250×250 px · bone marrow aspirate smear
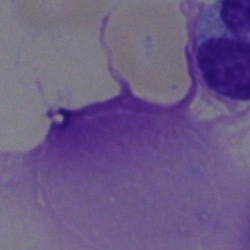

Artefact.